Bone marrow smear:
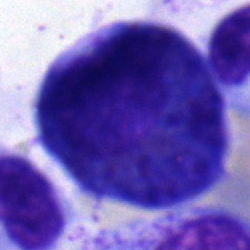 Specimen: bone marrow aspirate smear.
Cell: eosinophilic granulocyte.
Lineage: myeloid.